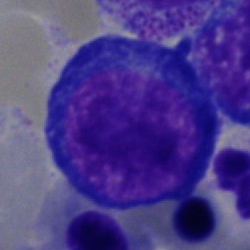

Showing a nucleated red cell.